Bone marrow aspirate smear · May-Grünwald-Giemsa stain · cell of interest centered in the field — 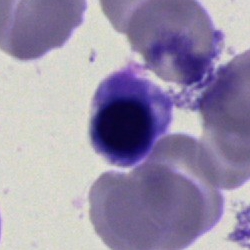Impression — nucleated red cell.